Bone marrow smear: 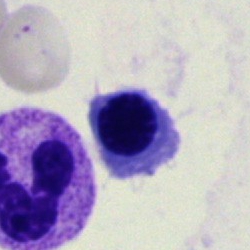Cell type: normoblast.